Bone marrow aspirate smear; May-Grünwald-Giemsa/Pappenheim stain — 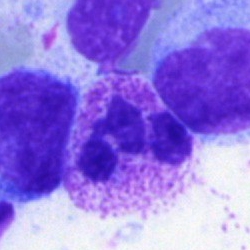 Showing a segmented neutrophil.